Bone marrow aspirate smear:
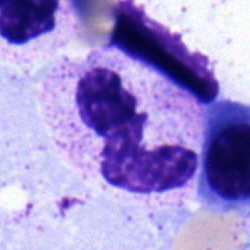
The cell is neutrophil (segmented).